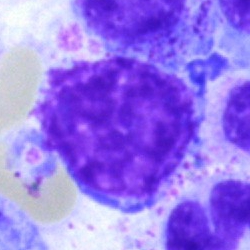
Impression → lymphocyte.